40× objective, oil immersion; bone marrow smear; cell of interest centered in the field.
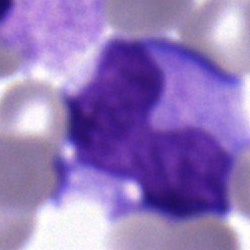

Q: What type of cell is this?
A: Monocyte.